Cropped around one cell · bone marrow smear · image size 250×250 — 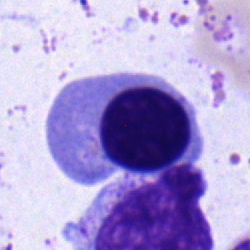

Morphology consistent with a nucleated red blood cell.